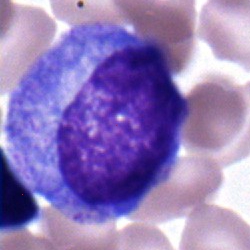

Classification: progranulocyte.